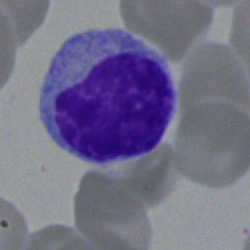Classification: lymphocyte.